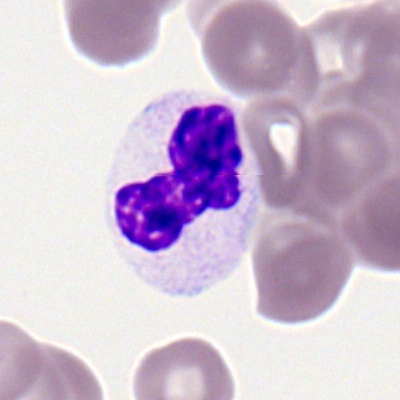The cell is polymorphonuclear neutrophil.